Bone marrow smear — 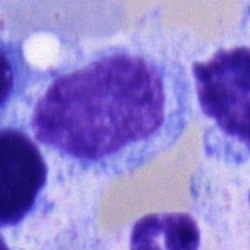

Morphology → monocyte.